Bone marrow smear. Image size 250×250
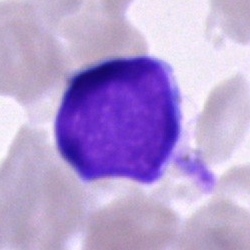 Impression → blast.